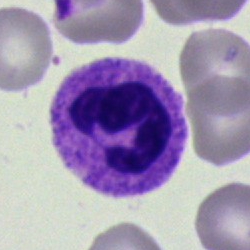Single-cell crop from a bone marrow smear: polymorphonuclear neutrophil.